250×250 px; 40× objective, oil immersion; bone marrow smear — 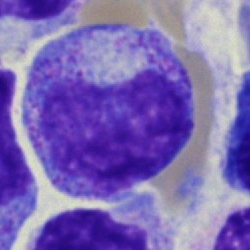
Morphology consistent with a myelocyte.